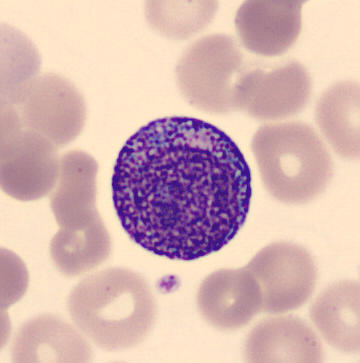Image: Peripheral blood smear.
Impression → progranulocyte.